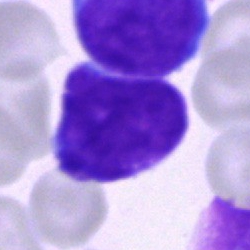Classification — blast cell.